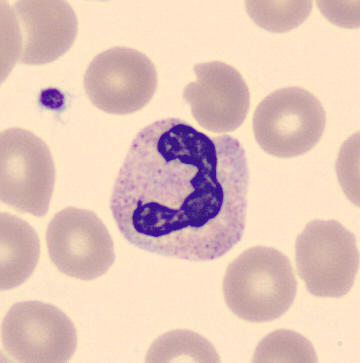

This is a band-form neutrophil.

Cell of interest centered in the field; May Grünwald-Giemsa stain; peripheral blood smear.